Bone marrow smear.
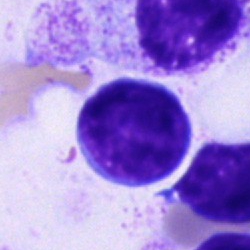
A lymphocyte.